40× oil immersion · bone marrow aspirate smear
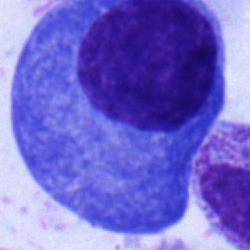
{"cell_type": "plasmacyte"}